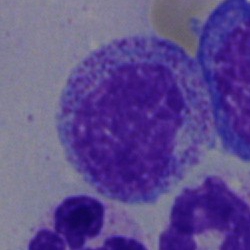Specimen: bone marrow aspirate smear.
Classification: myelocyte.
Lineage: myeloid.